Image size 250×250; single-cell crop; bone marrow aspirate smear:
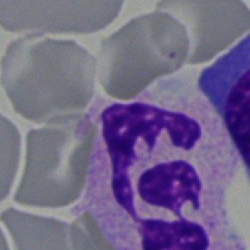 Q: What is shown here?
A: This is a polymorphonuclear neutrophil.